Brightfield, 40× oil-immersion objective · bone marrow smear: 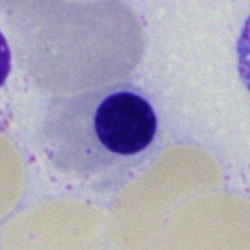

A normoblast.